Peripheral blood smear
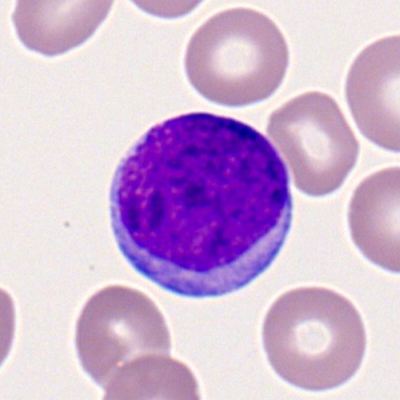 Cell at the center identified as a myeloblast.